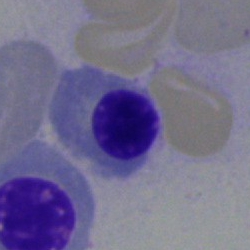 Specimen: bone marrow aspirate smear.
Classification: nucleated red cell.
Lineage: erythroid.